Bone marrow aspirate smear: 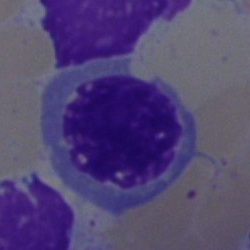 {"cell_type": "erythroblast"}